Bone marrow aspirate smear. Brightfield microscopy, 40× oil immersion
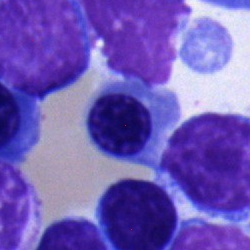 Nucleated red cell.